40× objective, oil immersion. Bone marrow smear:
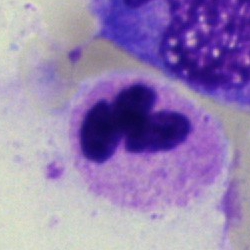

The cell type is segmented neutrophil.